Bone marrow aspirate smear — 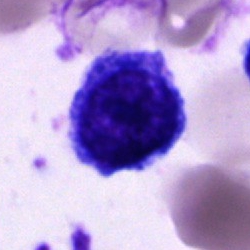

Cell at the center identified as a blast.